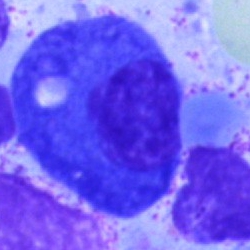A plasma cell.